Cell of interest centered in the field. Bone marrow smear.
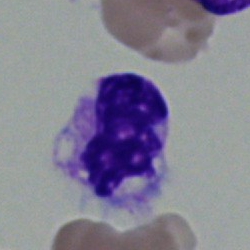

Cell — segmented neutrophil.